MGG-stained · bone marrow aspirate smear · 250×250 px:
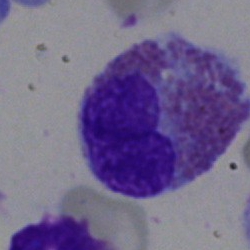Impression → eosinophilic granulocyte.